Bone marrow aspirate smear
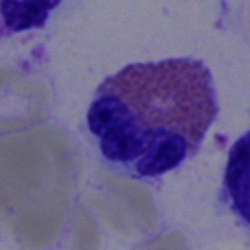Showing an eosinophil.